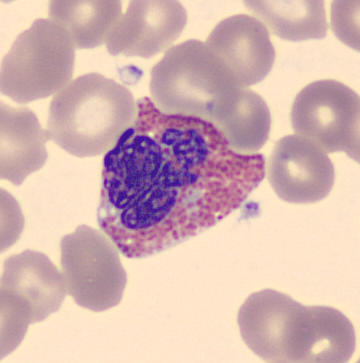

Morphology consistent with an eosinophil.

Preparation: Cell of interest centered in the field; peripheral blood film; CellaVision DM96 digital cell image.